Bone marrow smear.
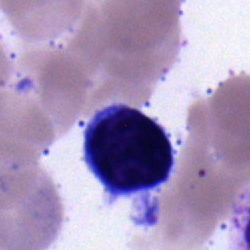Cell = lymphocyte.